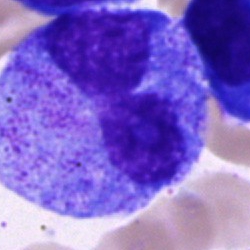Cell = promyelocyte.